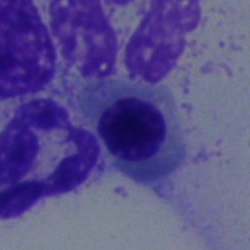
Specimen: bone marrow aspirate smear.
Morphological class: erythroblast.